Bone marrow aspirate smear; single-cell crop; 250×250 px:
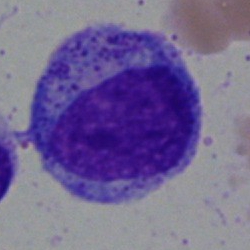

Impression — myelocyte.